Peripheral blood film.
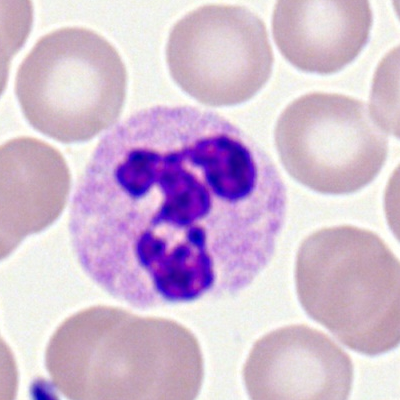
A neutrophil (segmented).